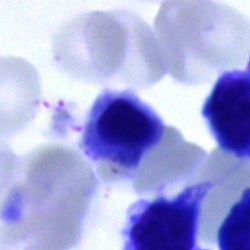

{"cell_type": "erythroblast", "lineage": "erythroid"}